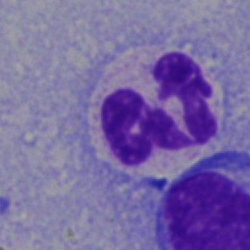
Specimen: bone marrow smear.
Cell: polymorphonuclear neutrophil.